Bone marrow smear. Cropped around one cell:
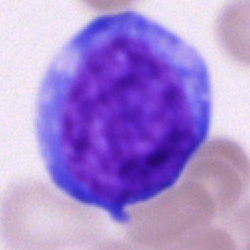 Morphology → blast.